Bone marrow smear: 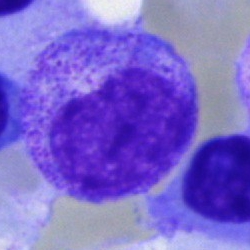
Classification — promyelocyte.